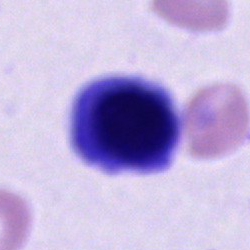Q: What is shown here?
A: It is an unidentifiable cell.